MGG-stained; bone marrow aspirate smear; image size 250×250.
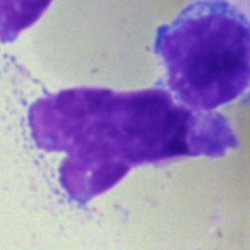Cell type: artifact.